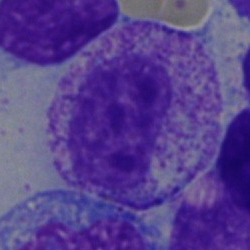 The cell shown is a myelocyte.